Bone marrow aspirate smear. Cropped around one cell.
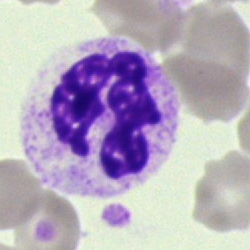

The cell is neutrophil (segmented).